Bone marrow smear: 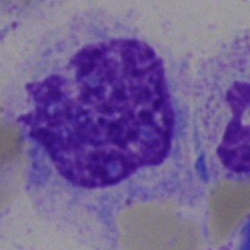
{"cell_type": "artifact"}